Cropped around one cell; peripheral blood film: 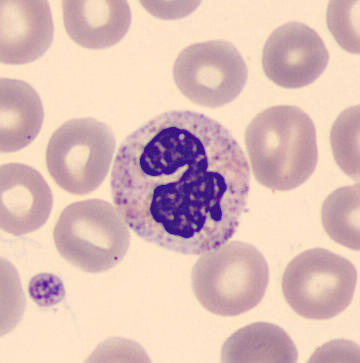 The cell shown is a segmented neutrophil.